Peripheral blood film · field centered on one cell — 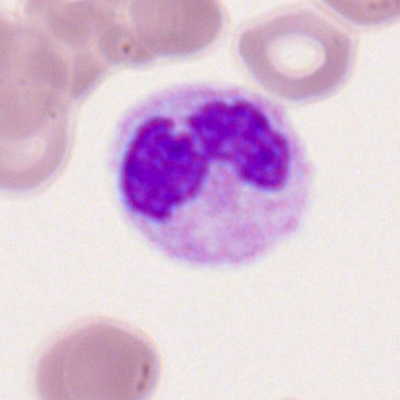Morphology → neutrophil (segmented).